Bone marrow aspirate smear: 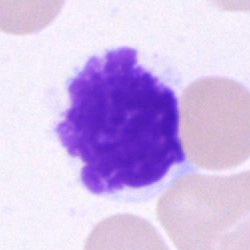 Cell type — artifact.